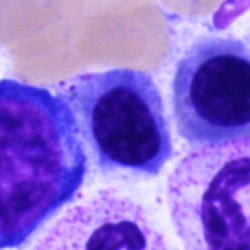
Bone marrow aspirate smear, cell at the center — normoblast.